Bone marrow aspirate smear.
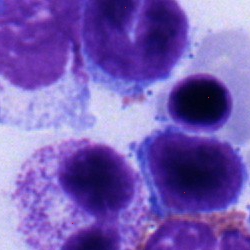Q: Identify the cell.
A: This is a lymphocyte.